Bone marrow aspirate smear:
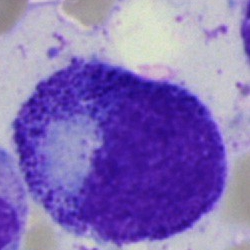
This is a progranulocyte.